40× oil immersion; cell of interest centered in the field; bone marrow smear
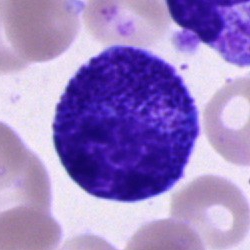
Morphology → progranulocyte.